Bone marrow smear; May-Grünwald-Giemsa stain; field centered on one cell.
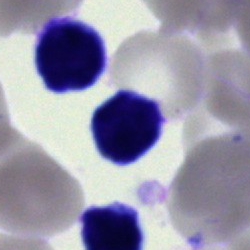 Showing a lymphocyte.